Bone marrow smear; 250×250.
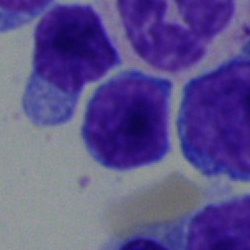Showing a lymphocyte.